Automated cell imaging (CellaVision DM96) · peripheral blood smear:
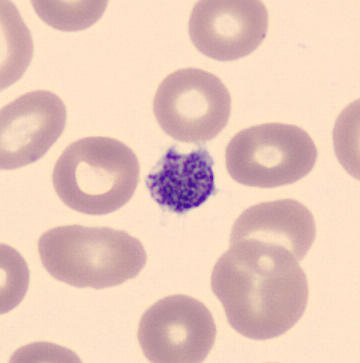
The classification is thrombocyte.